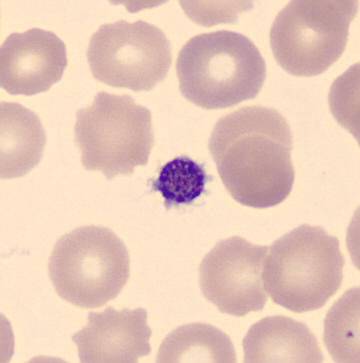 Specimen: peripheral blood film.
Cell type: platelet (thrombocyte).